Bone marrow smear
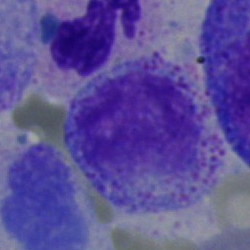A myelocyte.